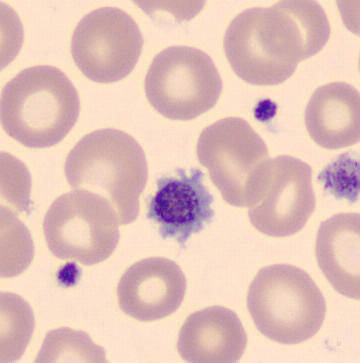Acquisition: Peripheral blood smear; 360×363 px. Q: What is this?
A: Platelet (thrombocyte).